Bone marrow smear: 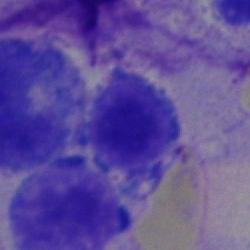 Specimen: bone marrow aspirate smear.
Classification: lymphocyte.